Bone marrow aspirate smear — 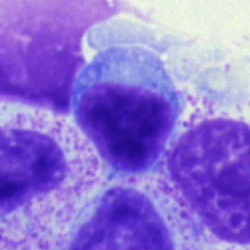
Q: Which cell type is shown here?
A: It is a lymphocyte.